Single-cell crop; bone marrow aspirate smear
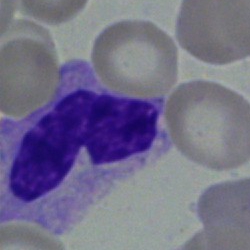
A band neutrophil.